Bone marrow smear — 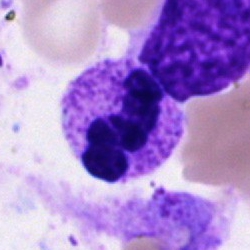

Classification = neutrophil (segmented).